Brightfield, 40× oil-immersion objective. Bone marrow aspirate smear. Pappenheim-stained
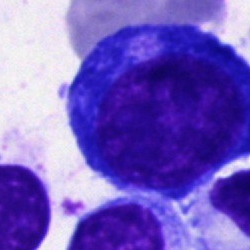

Q: What cell is this?
A: It is a proerythroblast.